40× objective, oil immersion; bone marrow aspirate smear — 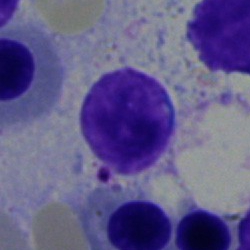

Morphology — lymphocyte.